Bone marrow smear
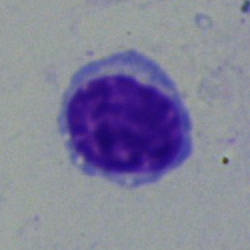
This is a lymphocyte.